Bone marrow smear · May-Grünwald-Giemsa stain · brightfield, 40× oil-immersion objective:
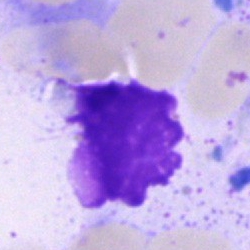

An artifact.